MGG-stained · 40× oil immersion · bone marrow smear:
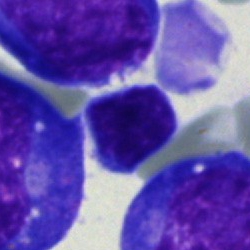
Cell — lymphocyte.